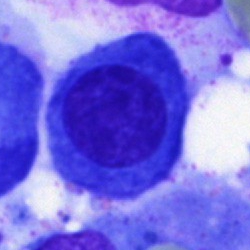Cell at the center identified as a plasmacyte.